Bone marrow smear:
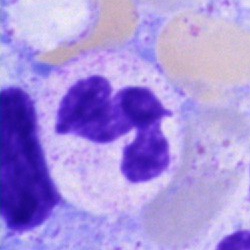

The cell is segmented neutrophil.